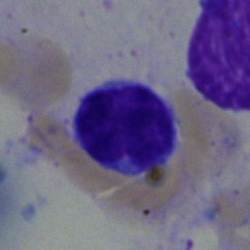The morphological class is lymphocyte.